MGG-stained · bone marrow aspirate smear: 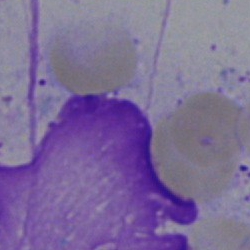

Impression — artifact.